Bone marrow smear: 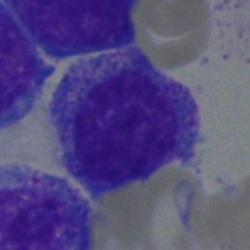
A myelocyte.